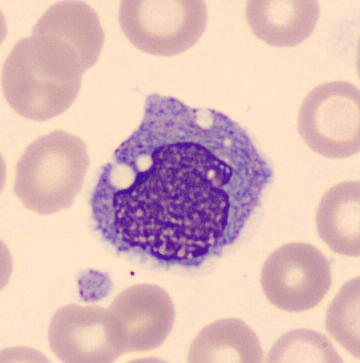 Morphological class — monocyte.